Bone marrow aspirate smear.
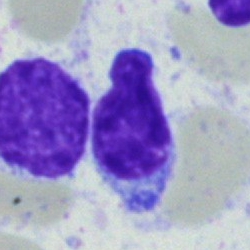

Classification = lymphocyte.